Field centered on one cell · bone marrow aspirate smear:
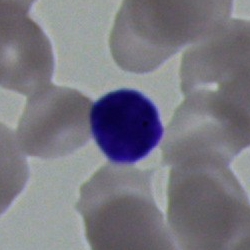 The morphological class is lymphocyte.